Bone marrow aspirate smear — 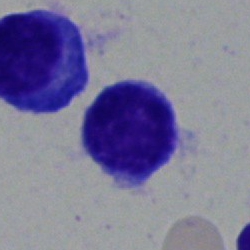Classification: lymphocyte.